Bone marrow aspirate smear; cropped around one cell: 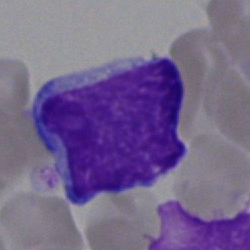Q: What cell is this?
A: It is a lymphocyte.